Peripheral blood film
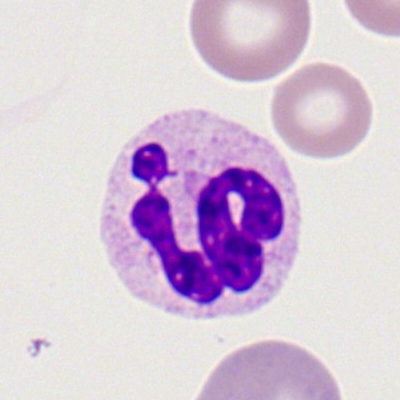Specimen: peripheral blood smear.
Cell: neutrophil (segmented).
Lineage: myeloid.